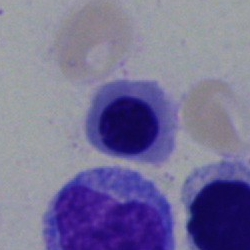A nucleated red cell.